Pappenheim-stained. Bone marrow aspirate smear
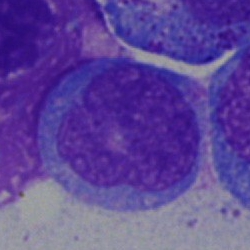

Specimen: bone marrow aspirate smear.
Classification: monocyte.
Lineage: myeloid.